Bone marrow smear
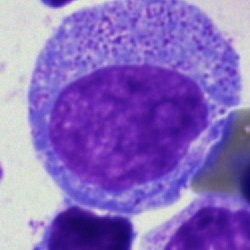 A progranulocyte.